Bone marrow smear · May-Grünwald-Giemsa/Pappenheim stain: 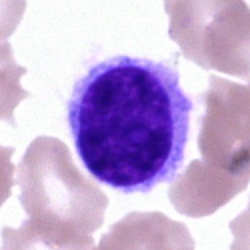
Cell type — hairy cell.